Bone marrow aspirate smear — 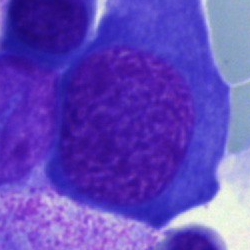Specimen: bone marrow smear.
Cell: nucleated red blood cell.
Lineage: erythroid.